Bone marrow smear; Pappenheim-stained.
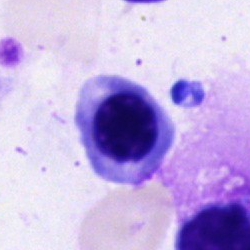 The morphological class is normoblast.